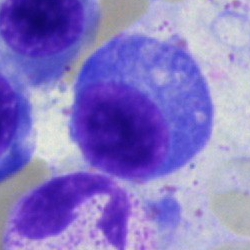Bone marrow aspirate smear, cell at the center — plasma cell.